Pappenheim-stained. Field centered on one cell. Bone marrow aspirate smear
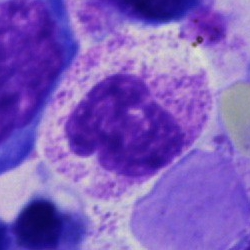
Q: Identify the cell.
A: It is a neutrophil (segmented).